250×250. Bone marrow smear.
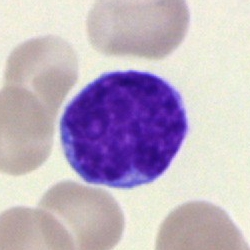

This is a lymphocyte.